Bone marrow aspirate smear · single-cell crop · Pappenheim-stained: 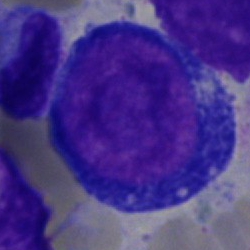

Q: Identify the cell.
A: Pronormoblast.